40× oil immersion. Bone marrow smear. Image size 250×250: 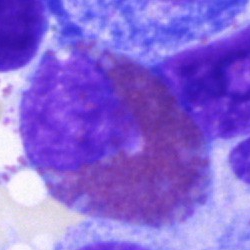
Specimen: bone marrow smear.
Classification: eosinophilic granulocyte.
Lineage: myeloid.